Cropped around one cell; bone marrow smear: 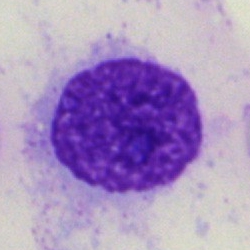 Impression → artifact.